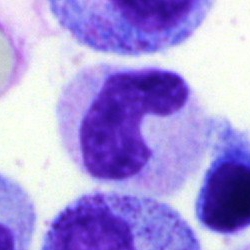
Morphology → band-form neutrophil.